Peripheral blood smear · 100× oil immersion · Romanowsky-type stain — 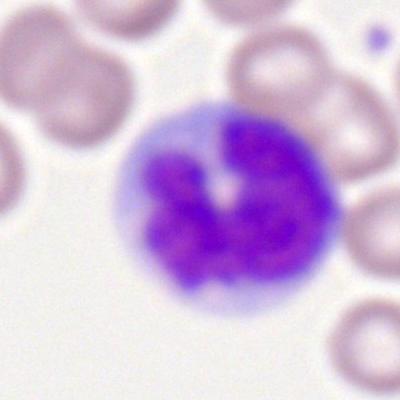Cell at the center identified as a monocyte.